250×250 px; MGG-stained; bone marrow smear: 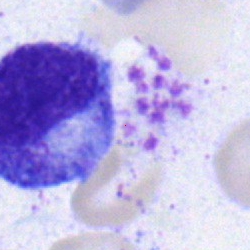

Cell — myelocyte.